Bone marrow aspirate smear
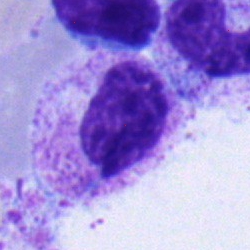 Morphology → myelocyte.